Brightfield microscopy, 40× oil immersion. Bone marrow aspirate smear
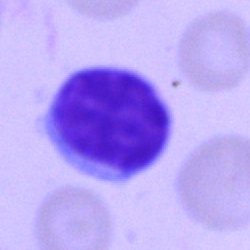

Showing a lymphocyte.